Bone marrow smear:
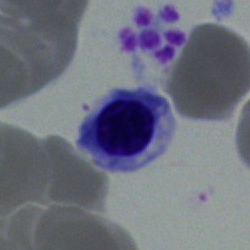

Nucleated red cell.